Peripheral blood smear
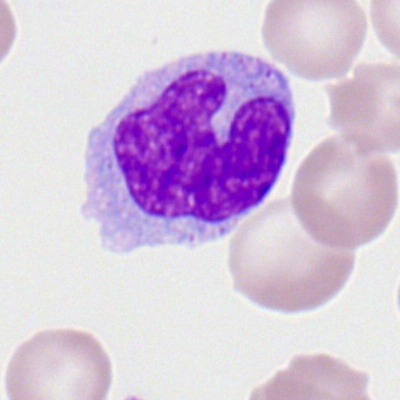Showing a monocyte.